Bone marrow aspirate smear: 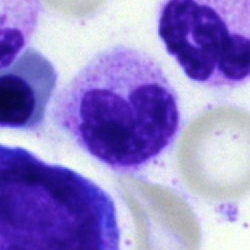
Q: Identify the cell.
A: This is a neutrophil (band).